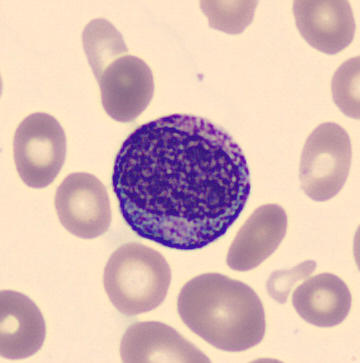 Specimen: peripheral blood smear.
Cell type: promyelocyte.
Lineage: myeloid. May-Grünwald-Giemsa-stained.